Bone marrow smear: 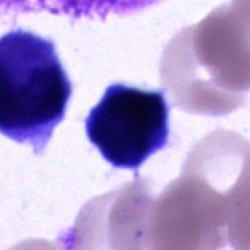
An unidentifiable cell.